Bone marrow aspirate smear
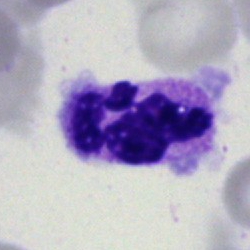Morphological class: neutrophil (segmented).